Bone marrow smear
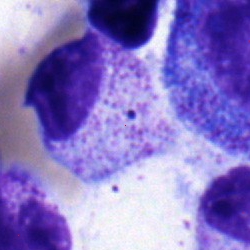 The cell shown is a myelocyte.